Bone marrow aspirate smear; 250×250:
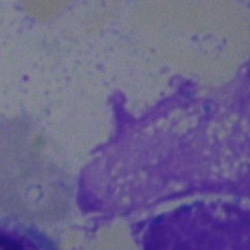
Artefact.